Bone marrow aspirate smear: 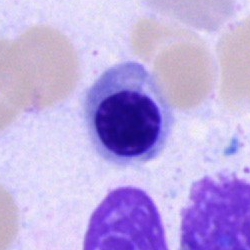Impression → nucleated red cell.